40× oil immersion · bone marrow aspirate smear — 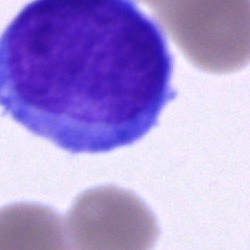
Morphological class — blast.